Peripheral blood smear; M8 digital microscope (Precipoint), 100× oil immersion
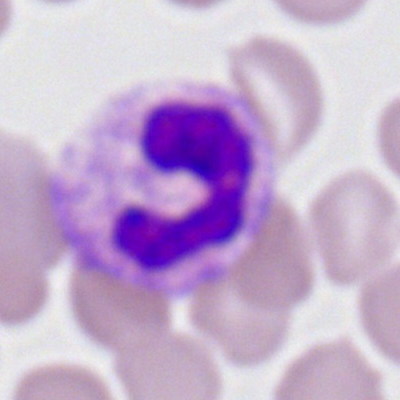
The cell is band-form neutrophil.